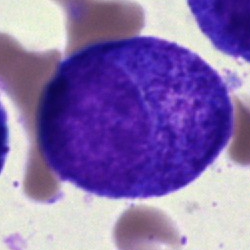Specimen: bone marrow aspirate smear.
Classification: progranulocyte.
Lineage: myeloid.